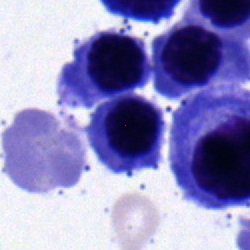Impression — erythroblast.